250 by 250 pixels. Bone marrow aspirate smear.
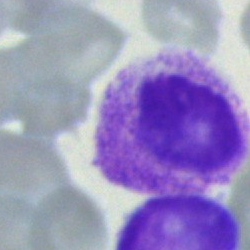Cell type — artifact.